Bone marrow smear — 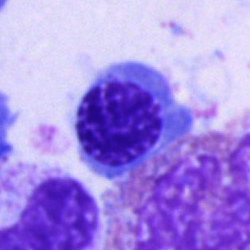
Q: Which cell type is shown here?
A: A nucleated red blood cell.